Bone marrow smear — 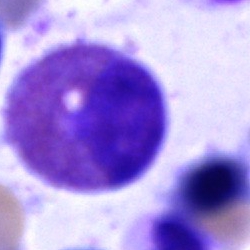Impression → eosinophilic granulocyte.